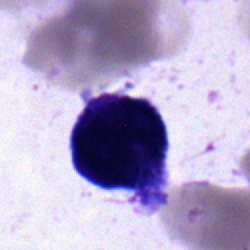Bone marrow aspirate smear, cell at the center — blast.